Cropped around one cell · May-Grünwald-Giemsa/Pappenheim stain · bone marrow aspirate smear
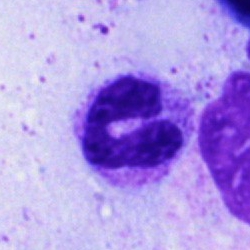 Q: What type of cell is this?
A: It is a neutrophil (segmented).